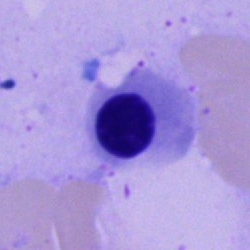
A normoblast.